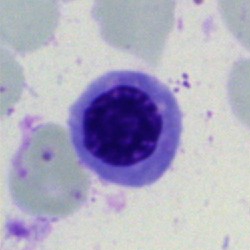

Nucleated red cell.